Bone marrow smear · MGG-stained · brightfield microscopy, 40× oil immersion — 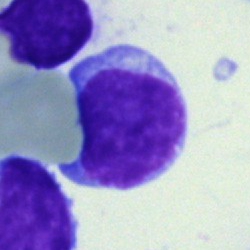

This is a lymphocyte.